Peripheral blood smear · cropped around one cell · Romanowsky stain:
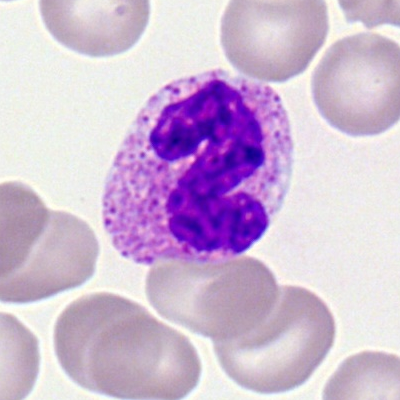Morphological class = basophil.